250×250; bone marrow aspirate smear; cell of interest centered in the field
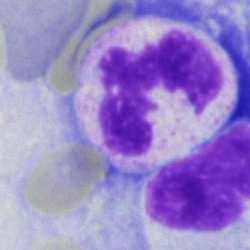 A neutrophil (segmented).